Bone marrow smear. 250×250.
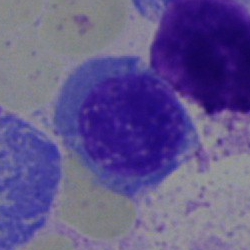 Cell — normoblast.